Romanowsky-stained; peripheral blood smear — 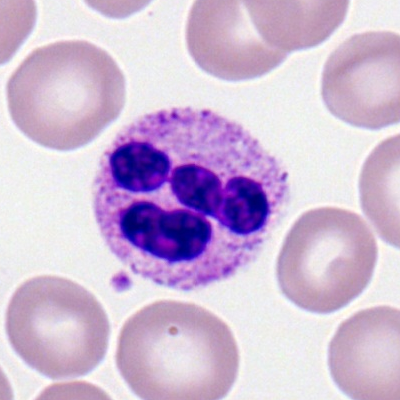 Specimen: peripheral blood smear.
Classification: neutrophil (segmented).
Lineage: myeloid.